Bone marrow aspirate smear: 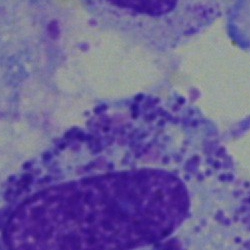 Specimen: bone marrow aspirate smear.
Cell: cell not matching the other categories.